Bone marrow smear: 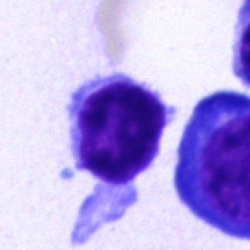Q: Which cell type is shown here?
A: Lymphocyte.